Bone marrow smear — 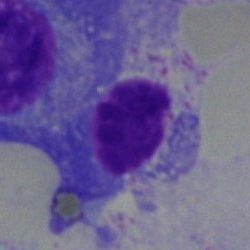

Artefact.